Bone marrow aspirate smear:
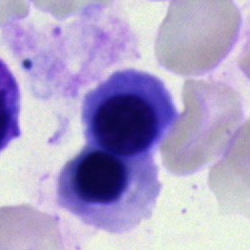 {"cell_type": "erythroblast", "lineage": "erythroid"}